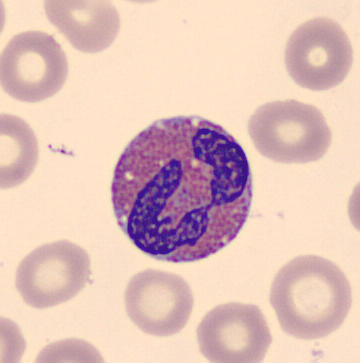Impression → eosinophil.